Pappenheim-stained; bone marrow smear; brightfield, 40× oil-immersion objective: 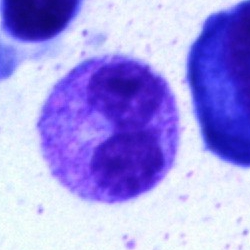
Morphological class — segmented neutrophil.